Bone marrow smear: 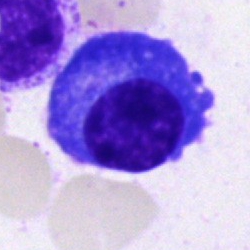

Q: What cell is this?
A: Plasma cell.